Bone marrow smear; image size 250×250; single-cell crop
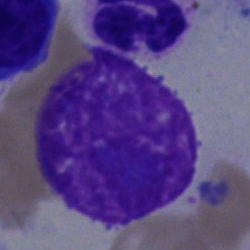 This is an artefact.